Bone marrow aspirate smear: 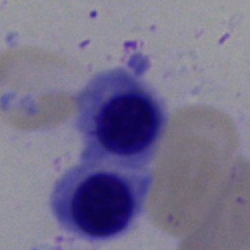Morphological class = nucleated red cell.